Peripheral blood smear: 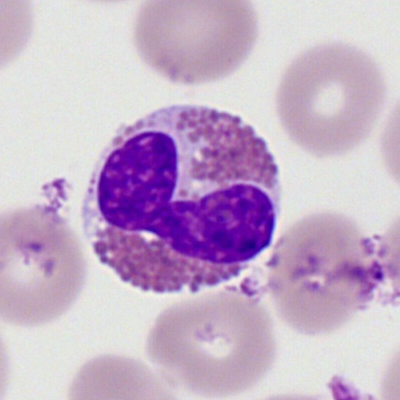

Morphology → eosinophilic granulocyte.